Bone marrow smear — 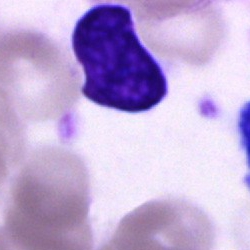

Impression — unidentifiable cell.